Bone marrow smear.
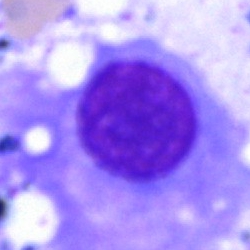 Morphology → plasmacyte.